Brightfield, 40× oil-immersion objective. Bone marrow aspirate smear.
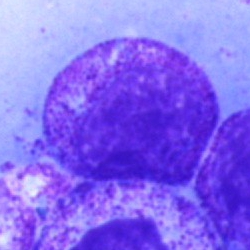 Cell at the center identified as a myelocyte.